Cell of interest centered in the field. Bone marrow aspirate smear:
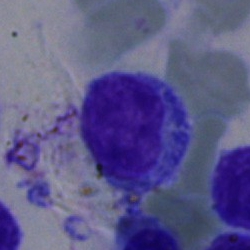
The cell type is lymphocyte.